Bone marrow aspirate smear — 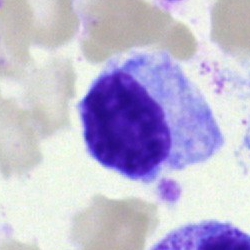

Q: What cell is this?
A: This is a myelocyte.